Bone marrow smear — 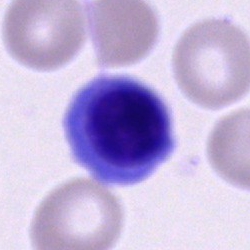Specimen: bone marrow smear.
Morphological class: erythroblast.
Lineage: erythroid.